250 by 250 pixels · bone marrow smear — 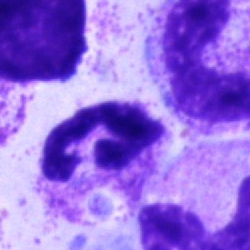Cell at the center identified as a neutrophil (segmented).